Bone marrow aspirate smear: 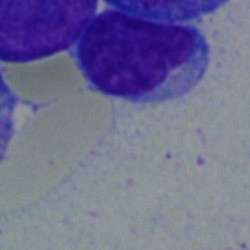
Classification — lymphocyte.